Cropped around one cell · bone marrow smear: 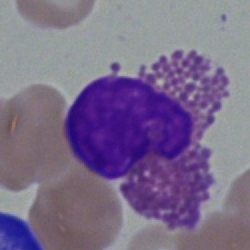
The cell type is eosinophil.